Bone marrow aspirate smear: 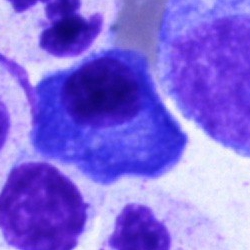

{"cell_type": "plasma cell"}